Bone marrow smear · brightfield, 40× oil-immersion objective: 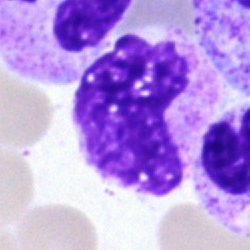

Q: What is shown here?
A: Artefact.